May-Grünwald-Giemsa stain · bone marrow smear
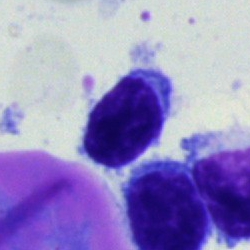
Q: What is shown here?
A: It is a lymphocyte.